Peripheral blood smear · 400×400 · 100× objective, oil immersion.
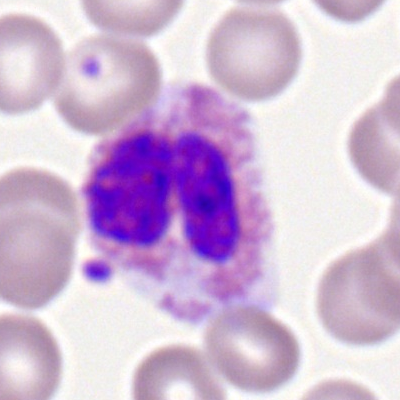 An eosinophil.